May-Grünwald-Giemsa/Pappenheim stain; cropped around one cell; bone marrow aspirate smear.
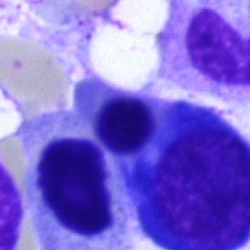 Q: Which cell type is shown here?
A: An erythroblast.